Bone marrow aspirate smear. Brightfield microscopy, 40× oil immersion.
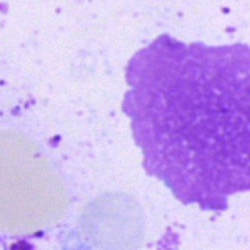The cell shown is an artifact.